40× objective, oil immersion · bone marrow smear · 250×250 px.
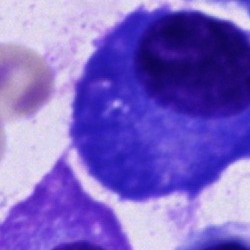
Morphology → plasma cell.